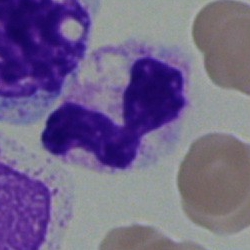

Q: What is the morphological classification of this cell?
A: A polymorphonuclear neutrophil.